Bone marrow smear:
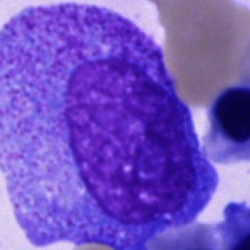

A promyelocyte.